Brightfield, 40× oil-immersion objective; bone marrow aspirate smear: 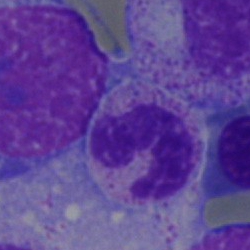

Specimen: bone marrow aspirate smear.
Classification: neutrophil (segmented).